Bone marrow smear
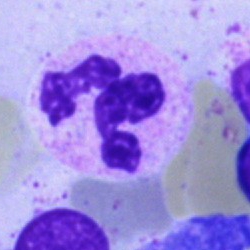

Showing a polymorphonuclear neutrophil.